Bone marrow smear
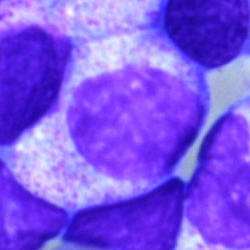Specimen: bone marrow smear.
Cell type: myelocyte.
Lineage: myeloid.